Peripheral blood film; brightfield, 100× oil-immersion objective; cell of interest centered in the field
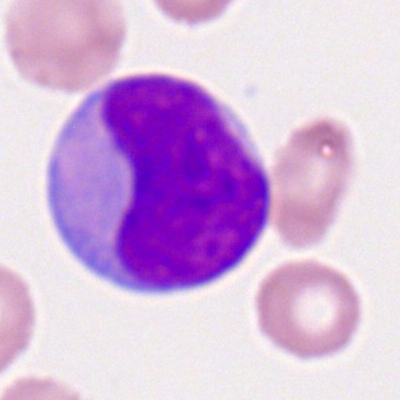This is a myeloblast.